Bone marrow smear · 250 by 250 pixels.
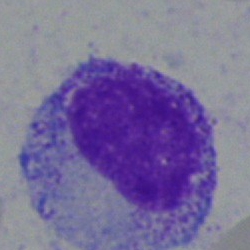
Specimen: bone marrow smear.
Morphological class: myelocyte.